Bone marrow aspirate smear — 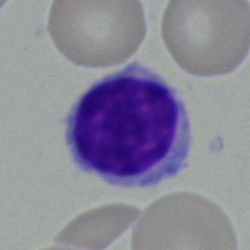
Q: What cell is this?
A: It is a lymphocyte.